Bone marrow smear — 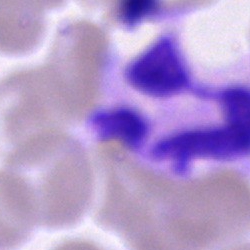Specimen: bone marrow aspirate smear.
Cell type: segmented neutrophil.